Bone marrow smear · May-Grünwald-Giemsa/Pappenheim stain:
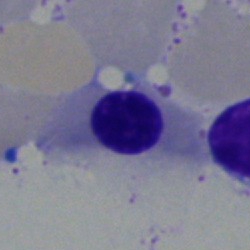A normoblast.